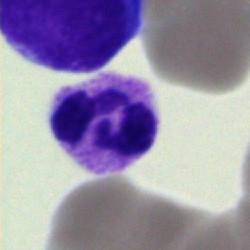 The morphological class is polymorphonuclear neutrophil.